Bone marrow aspirate smear:
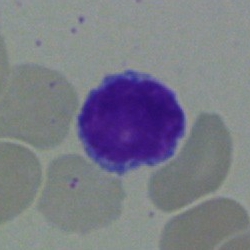Specimen: bone marrow aspirate smear.
Morphological class: lymphocyte.
Lineage: lymphoid.